Romanowsky-stained; single-cell crop; peripheral blood film.
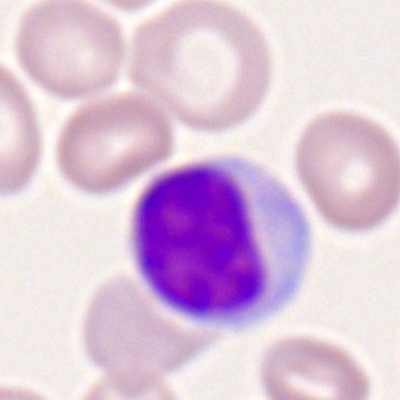Impression — typical lymphocyte.